Peripheral blood film
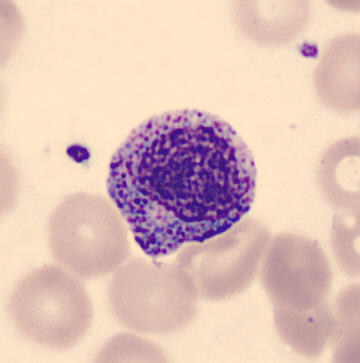

{"cell_type": "myelocyte", "lineage": "myeloid"}